Bone marrow smear: 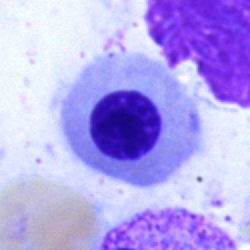Showing a normoblast.